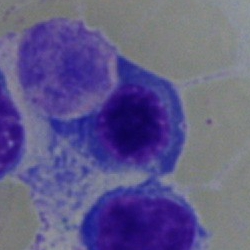 Impression → normoblast.